Bone marrow smear:
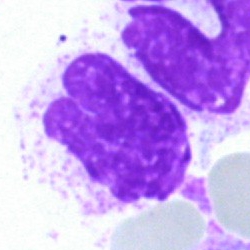 The classification is artifact.